May-Grünwald-Giemsa stain; brightfield microscopy, 40× oil immersion; bone marrow smear.
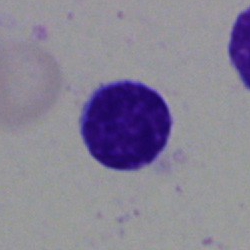Morphology consistent with a lymphocyte.